Cropped around one cell; bone marrow smear: 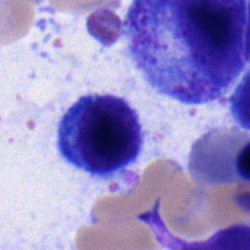

Impression — lymphocyte.